Brightfield, 40× oil-immersion objective; bone marrow smear; image size 250×250:
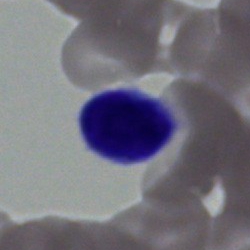The cell shown is a lymphocyte.